40× oil immersion · bone marrow smear: 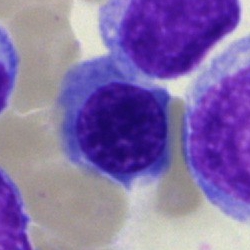

Morphology — nucleated red cell.